400×400 px. Peripheral blood film. Romanowsky-type stain — 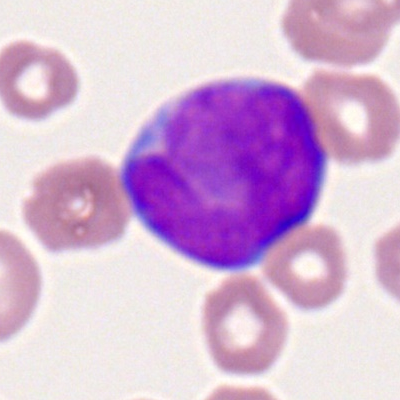
Specimen: peripheral blood film.
Morphological class: myeloblast.